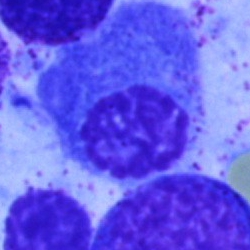Morphology — nucleated red cell.